Bone marrow aspirate smear · brightfield, 40× oil-immersion objective: 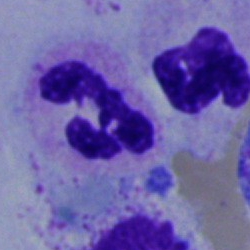

{"cell_type": "neutrophil (segmented)", "lineage": "myeloid"}